Bone marrow smear; cropped around one cell.
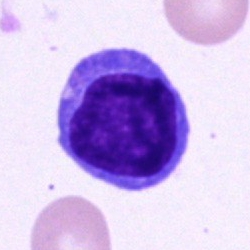Showing a lymphocyte.